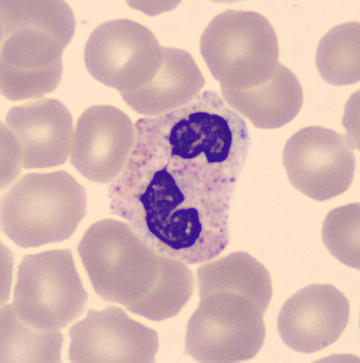

Cell type: neutrophil (segmented).
Acquisition: Peripheral blood film.